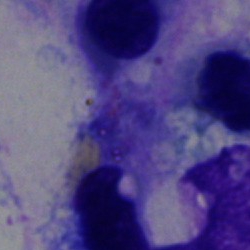
{"cell_type": "artifact"}